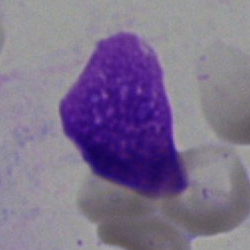

Specimen: bone marrow aspirate smear.
Morphological class: artifact.